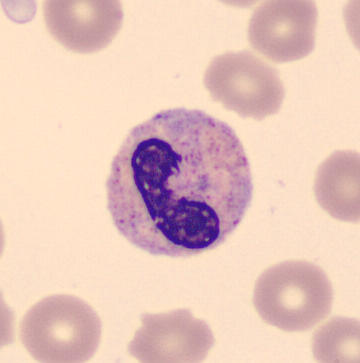Cell at the center identified as a band neutrophil. Preparation: Peripheral blood smear.